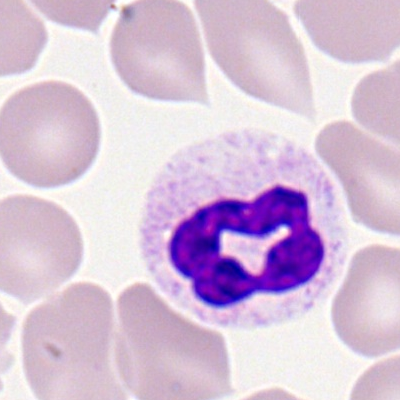 Specimen: peripheral blood film.
Cell type: segmented neutrophil.